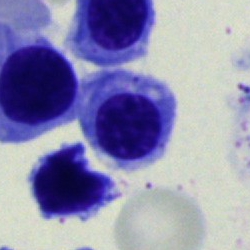 The cell type is nucleated red blood cell.